Bone marrow smear
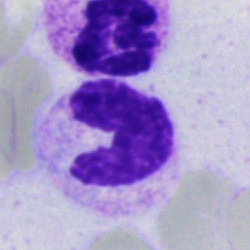A stab cell.